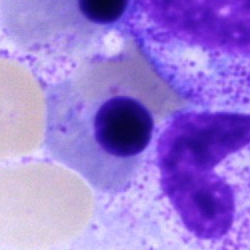Cell type = nucleated red cell.